Bone marrow smear
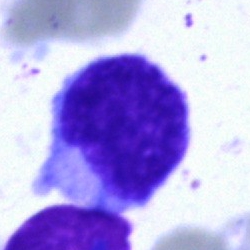 Blast.